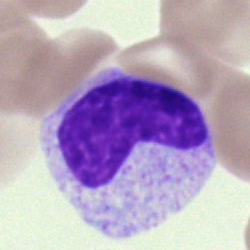
Impression → metamyelocyte.